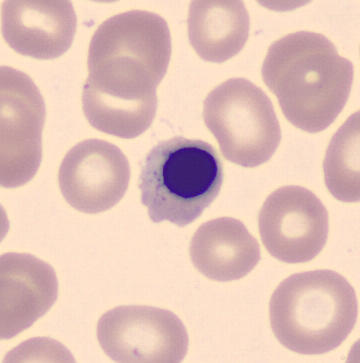Classification — erythroblast.